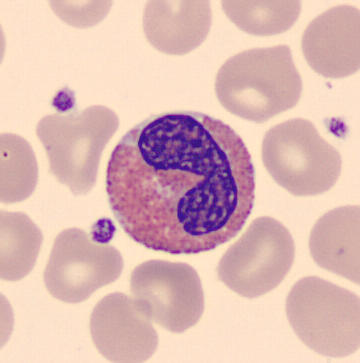

The cell shown is an eosinophilic granulocyte.